250×250 px. Bone marrow aspirate smear
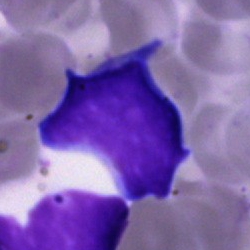

The morphological class is lymphocyte.